Peripheral blood film; 100× oil immersion
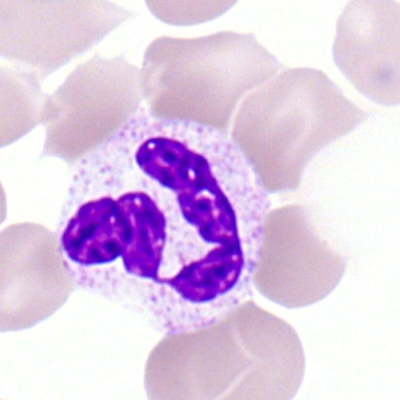
Q: What is the morphological classification of this cell?
A: A polymorphonuclear neutrophil.